Bone marrow aspirate smear.
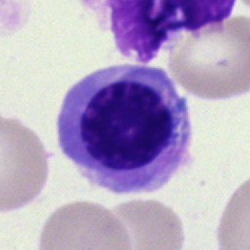 Q: What cell is this?
A: It is an erythroblast.